Brightfield, 40× oil-immersion objective · bone marrow smear
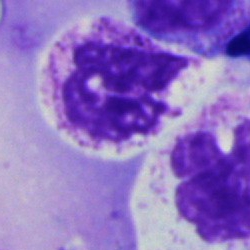
Q: Identify the cell.
A: Neutrophil (segmented).